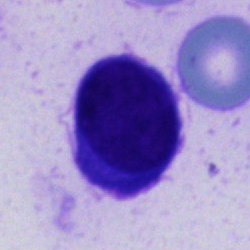 Specimen: bone marrow smear.
Classification: unidentifiable cell.